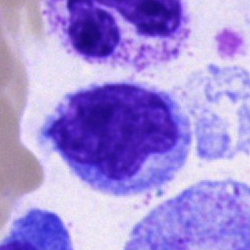
Monocyte.